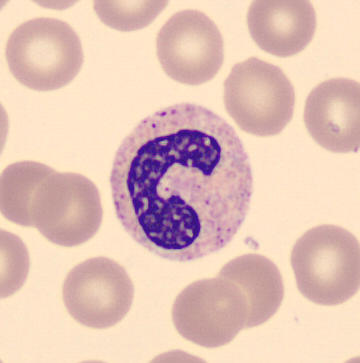

Acquisition: Peripheral blood smear; image size 360×363; MGG stain. Impression — stab cell.